250×250 px. Single-cell crop. Bone marrow aspirate smear — 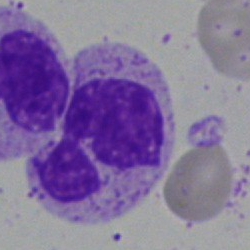The cell shown is a segmented neutrophil.